Bone marrow aspirate smear: 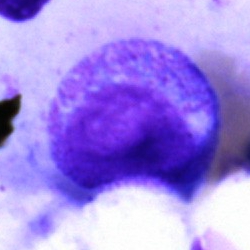
Q: What type of cell is this?
A: A progranulocyte.